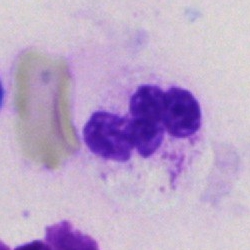 Q: What is shown here?
A: Segmented neutrophil.